MGG-stained; bone marrow aspirate smear; single-cell crop.
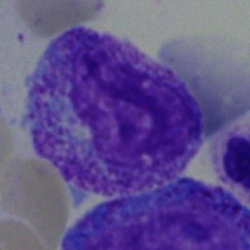

The classification is myelocyte.